Peripheral blood smear · 100× oil immersion, 14.14 px/µm · image size 400×400 — 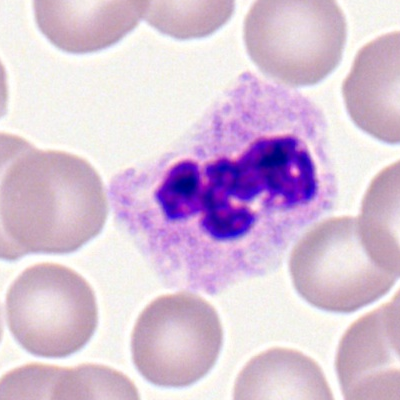 This is a polymorphonuclear neutrophil.